Bone marrow aspirate smear.
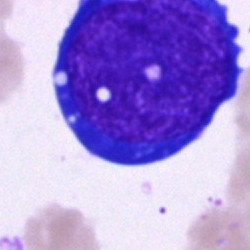

Q: What is the morphological classification of this cell?
A: This is a proerythroblast.